Bone marrow aspirate smear.
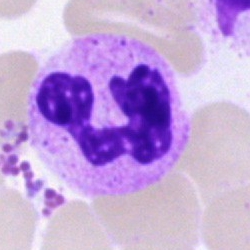

Cell at the center identified as a segmented neutrophil.